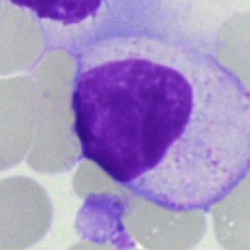 Q: What is shown here?
A: Artefact.